Brightfield microscopy, 40× oil immersion. Bone marrow aspirate smear — 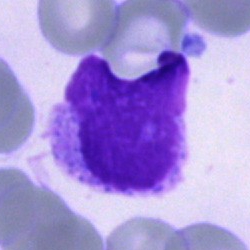Classification = artefact.